Bone marrow aspirate smear — 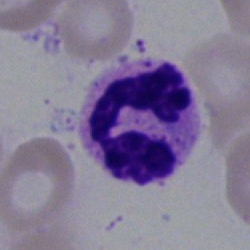

{"cell_type": "neutrophil (segmented)", "lineage": "myeloid"}